Peripheral blood film: 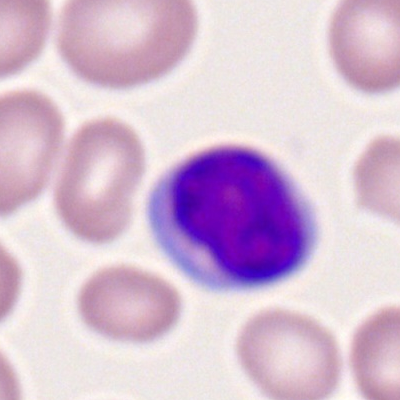

Cell: typical lymphocyte.